Bone marrow smear: 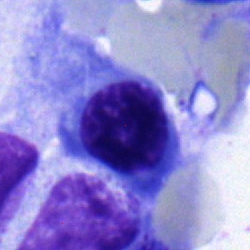
{"cell_type": "nucleated red blood cell"}